400×400 px · peripheral blood smear · brightfield, 100× oil-immersion objective:
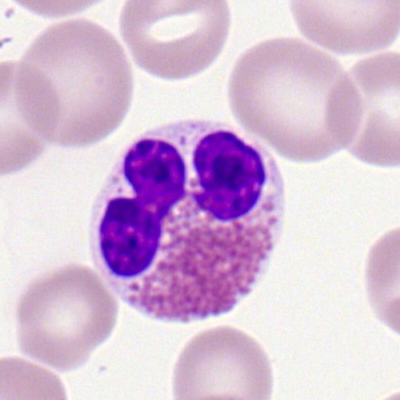 Cell: eosinophilic granulocyte.